Bone marrow aspirate smear
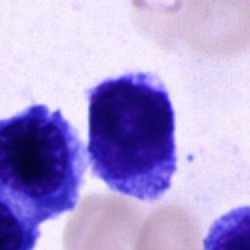
Q: What type of cell is this?
A: It is an unidentifiable cell.